Bone marrow smear; single-cell crop:
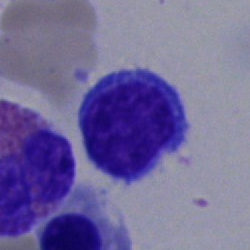

Morphology consistent with a lymphocyte.